Bone marrow smear: 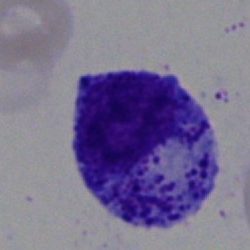
A promyelocyte.